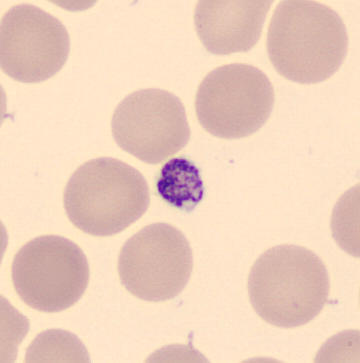

Q: What is shown here?
A: Platelet.
Imaged on a CellaVision DM96 analyser. May-Grünwald-Giemsa-stained. Peripheral blood smear.